Image size 250×250 · bone marrow aspirate smear: 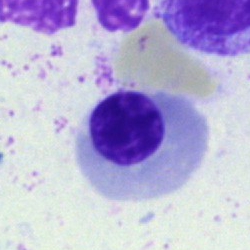This is a nucleated red blood cell.